250 by 250 pixels · bone marrow smear — 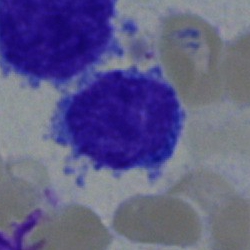 Q: What cell is this?
A: A lymphocyte.